Bone marrow aspirate smear — 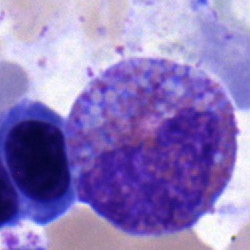
Cell at the center identified as an eosinophil.